Bone marrow smear — 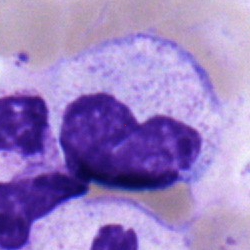Cell type — neutrophil (band).